Bone marrow aspirate smear
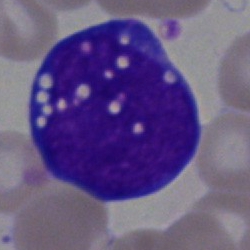 The classification is blast cell.